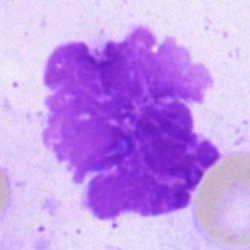

Bone marrow smear showing an artefact.